Bone marrow smear · Pappenheim-stained — 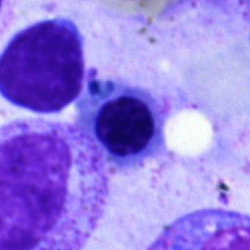 Specimen: bone marrow smear.
Classification: nucleated red cell.
Lineage: erythroid.